Cell of interest centered in the field · bone marrow smear:
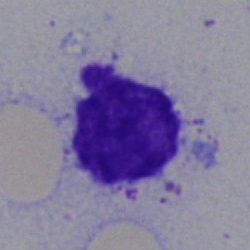 Q: What is shown here?
A: An artifact.